Bone marrow aspirate smear. Cell of interest centered in the field. May-Grünwald-Giemsa/Pappenheim stain:
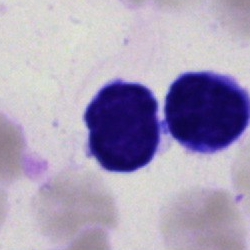

A lymphocyte.